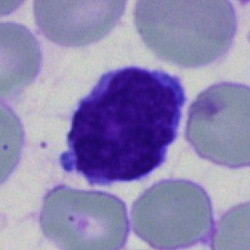
Cell at the center identified as a lymphocyte.